Image size 250×250. Brightfield microscopy, 40× oil immersion. Bone marrow smear
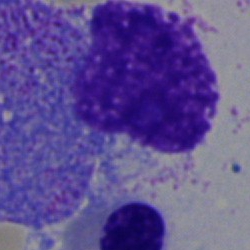
Cell type = artifact.